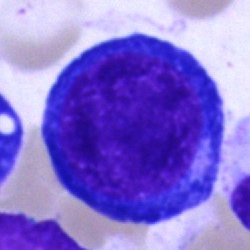
Proerythroblast.